Bone marrow aspirate smear. May-Grünwald-Giemsa stain. 250×250 px — 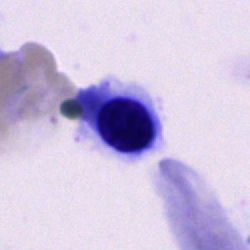
This is a nucleated red blood cell.